Bone marrow smear:
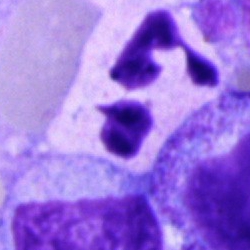Showing a segmented neutrophil.